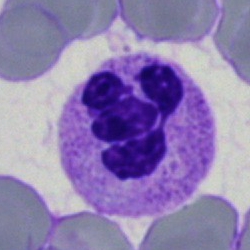The classification is segmented neutrophil.